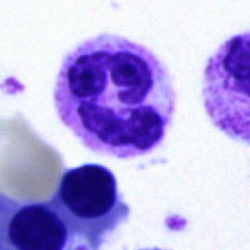Specimen: bone marrow aspirate smear.
Cell: neutrophil (segmented).